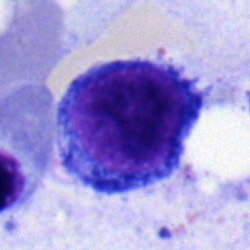
Specimen: bone marrow smear.
Classification: pronormoblast.
Lineage: erythroid.